Bone marrow aspirate smear.
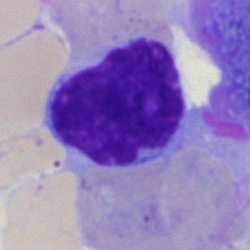

This is an artifact.